Bone marrow aspirate smear:
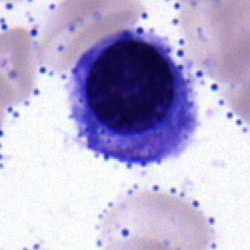
Cell at the center identified as an erythroblast.